May-Grünwald-Giemsa stain · bone marrow aspirate smear
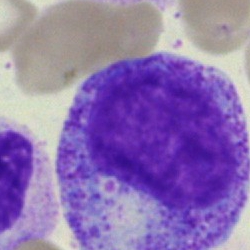 Impression — progranulocyte.